Image size 250×250. Bone marrow aspirate smear: 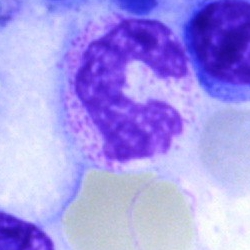 Stab cell.